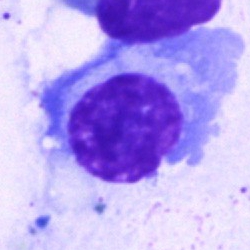Q: Which cell type is shown here?
A: A plasmacyte.